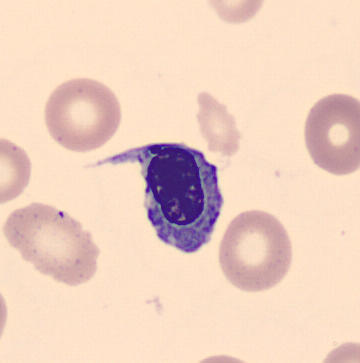
Classification = nucleated red blood cell.